Bone marrow smear.
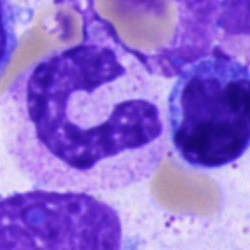

Showing a neutrophil (band).